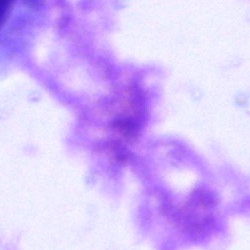

Morphology — artefact.